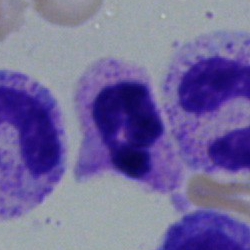 This is a neutrophil (segmented).